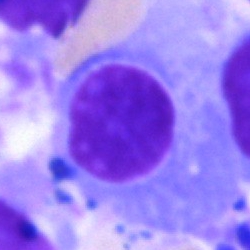
Q: Which cell type is shown here?
A: This is a plasma cell.